Bone marrow aspirate smear
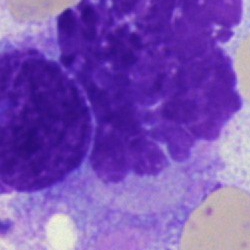
Morphology consistent with an artifact.